Bone marrow aspirate smear · single-cell crop.
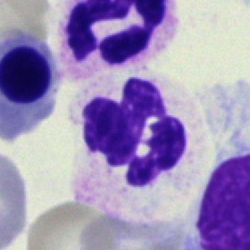
Specimen: bone marrow smear.
Morphological class: neutrophil (segmented).